Peripheral blood smear.
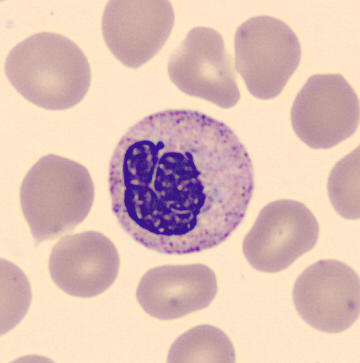 Identified as a band neutrophil.